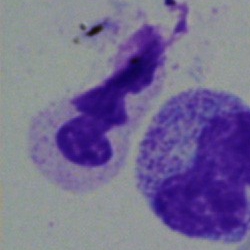 Morphological class: segmented neutrophil.